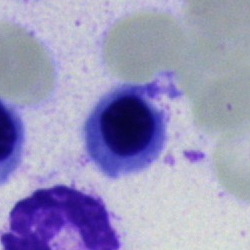

Specimen: bone marrow aspirate smear.
Cell type: erythroblast.
Lineage: erythroid.